Bone marrow smear — 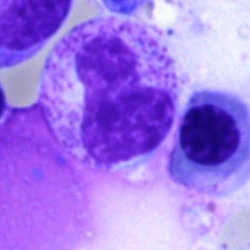The morphological class is metamyelocyte.